Bone marrow smear.
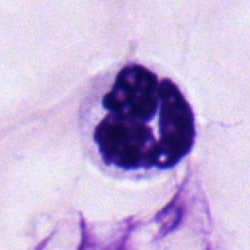 Showing a polymorphonuclear neutrophil.